Brightfield, 100× oil-immersion objective · peripheral blood smear · 400 by 400 pixels — 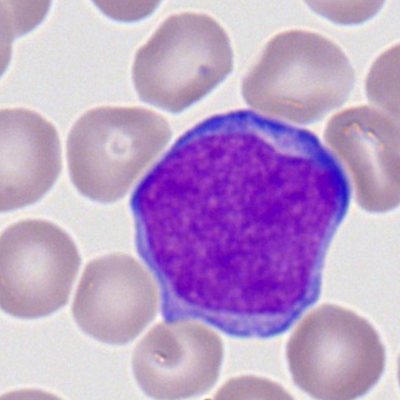

Morphological class — myeloid blast.